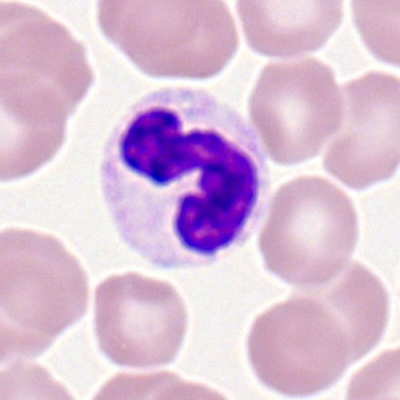 {"cell_type": "segmented neutrophil"}